Bone marrow aspirate smear.
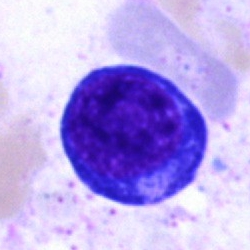 The cell shown is a normoblast.